Bone marrow aspirate smear — 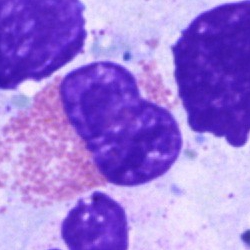 Q: What type of cell is this?
A: An eosinophilic granulocyte.